Bone marrow aspirate smear — 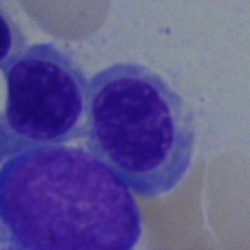

Morphology consistent with a nucleated red blood cell.